Peripheral blood film: 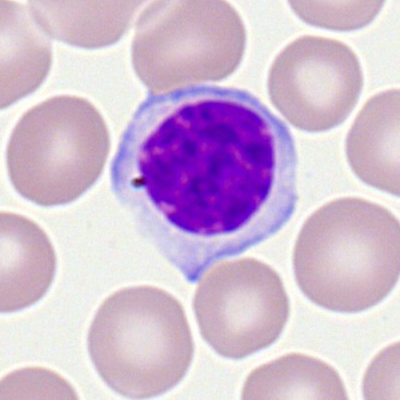
Morphology — typical lymphocyte.